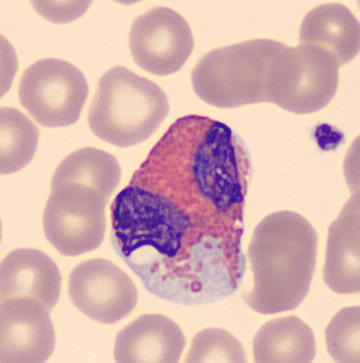

The cell is eosinophil.